Bone marrow aspirate smear. MGG-stained:
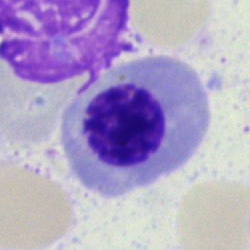 The cell shown is a normoblast.